Pappenheim-stained. Bone marrow aspirate smear
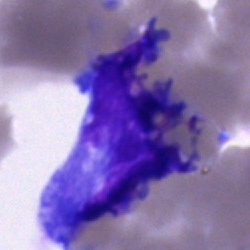
Q: What is shown here?
A: This is a blast cell.